Bone marrow aspirate smear · single-cell crop.
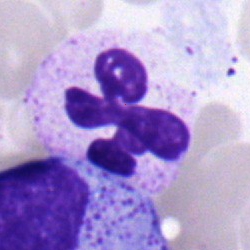Morphological class — segmented neutrophil.